MGG-stained. Bone marrow aspirate smear — 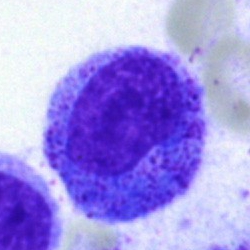 Cell — metamyelocyte.